Bone marrow smear; 250×250.
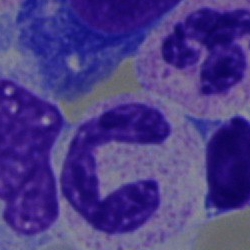 The cell shown is a band neutrophil.